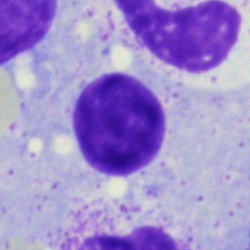Q: What is shown here?
A: This is an artifact.